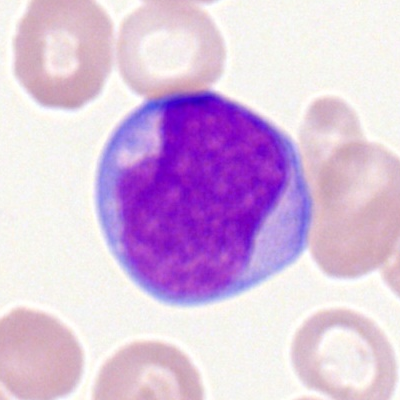

Classification — myeloblast.